Brightfield microscopy, 40× oil immersion. Bone marrow smear: 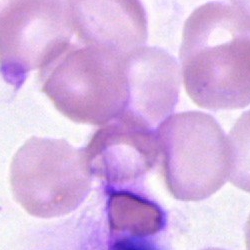

The cell shown is an artefact.